Bone marrow smear · single-cell crop:
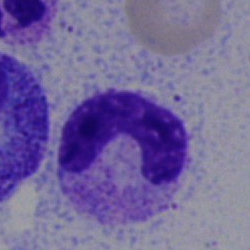 A band-form neutrophil.